Bone marrow smear:
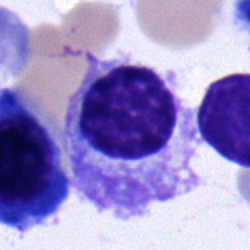 Specimen: bone marrow aspirate smear.
Morphological class: plasma cell.